Bone marrow aspirate smear: 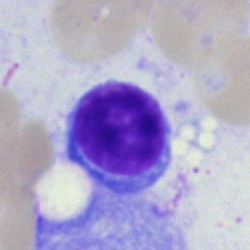A lymphocyte.